Bone marrow smear
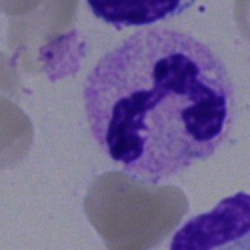
The morphological class is segmented neutrophil.